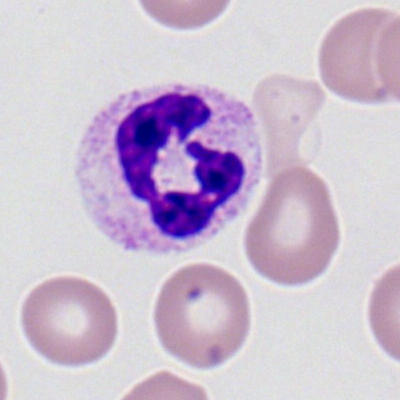 Peripheral blood smear showing a polymorphonuclear neutrophil.